Bone marrow aspirate smear · image size 250×250:
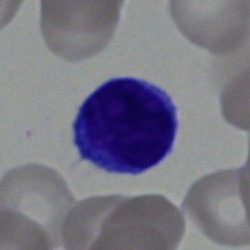 The cell shown is a lymphocyte.